Bone marrow smear; cell of interest centered in the field:
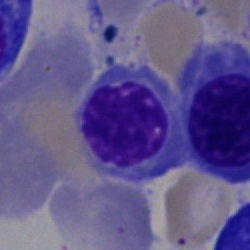Classification: nucleated red blood cell.